Bone marrow aspirate smear:
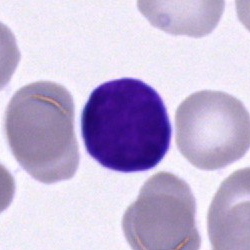The morphological class is lymphocyte.